Image size 250×250; bone marrow aspirate smear:
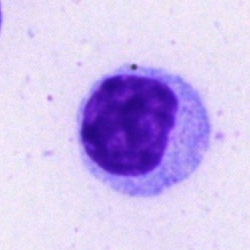 The cell shown is a lymphocyte.